Bone marrow smear.
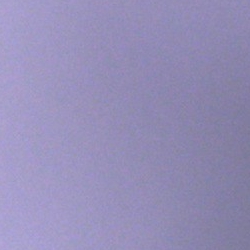
The cell shown is an artefact.